May-Grünwald-Giemsa stain; bone marrow aspirate smear; brightfield, 40× oil-immersion objective:
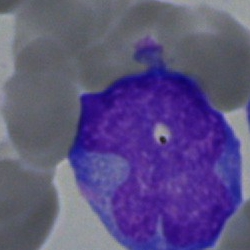
Showing a blast.